Bone marrow smear: 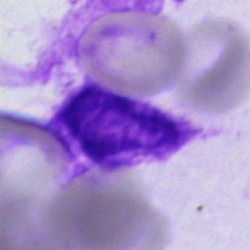
Artefact.